Bone marrow smear.
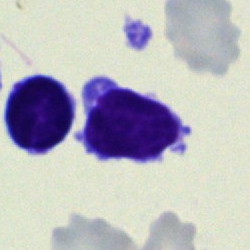
Morphology consistent with a lymphocyte.